Bone marrow aspirate smear — 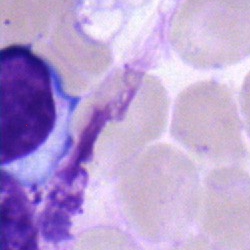
Cell at the center identified as a lymphocyte.